Single-cell crop; bone marrow aspirate smear; 250×250 px:
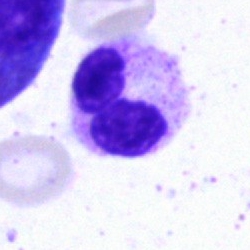 Morphological class — segmented neutrophil.